Bone marrow smear: 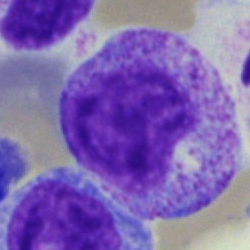

Morphology → promyelocyte.